Bone marrow smear. Field centered on one cell:
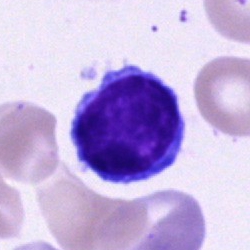Impression — lymphocyte.